Bone marrow smear:
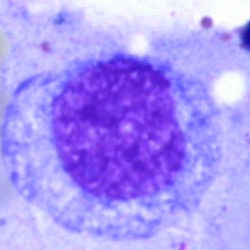

A promyelocyte.